Bone marrow smear — 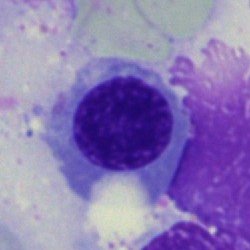

{"cell_type": "erythroblast"}